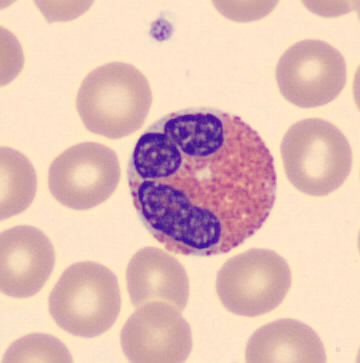Peripheral blood smear. The cell type is eosinophil.